Bone marrow smear
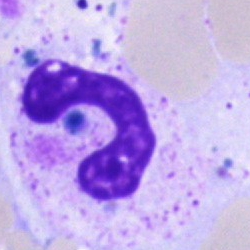

Morphology → band neutrophil.